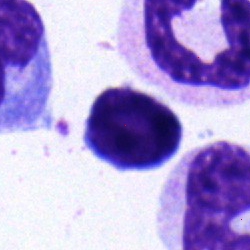Q: What is the morphological classification of this cell?
A: A lymphocyte.